Bone marrow aspirate smear · brightfield, 40× oil-immersion objective · May-Grünwald-Giemsa/Pappenheim stain:
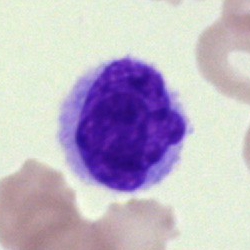 Q: What type of cell is this?
A: It is a monocyte.